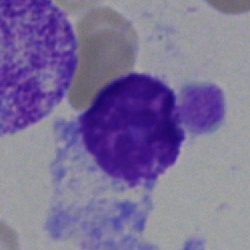
Single-cell crop from a bone marrow smear: lymphocyte.